Brightfield microscopy, 40× oil immersion · bone marrow aspirate smear · image size 250×250:
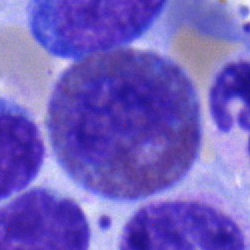

The cell is eosinophilic granulocyte.